Bone marrow smear. Image size 250×250. Cropped around one cell:
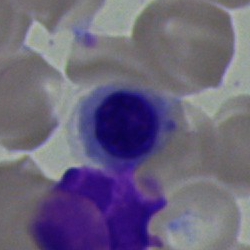 Erythroblast.